Bone marrow aspirate smear:
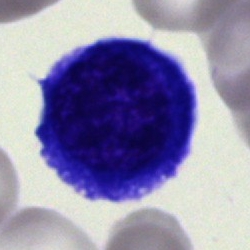Morphology consistent with an erythroblast.